Bone marrow smear.
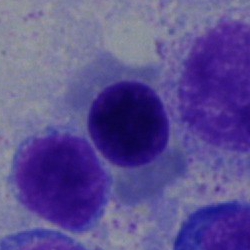Morphology consistent with a nucleated red blood cell.